Field centered on one cell. Pappenheim-stained. Bone marrow aspirate smear: 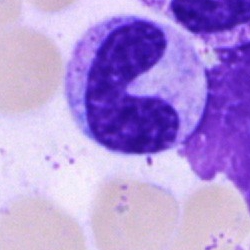 The cell type is band neutrophil.